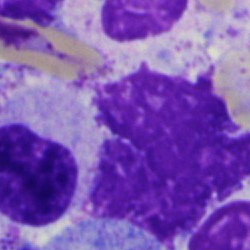Bone marrow aspirate smear, cell at the center — artifact.